Bone marrow smear:
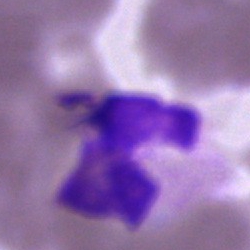 Specimen: bone marrow smear.
Cell: neutrophil (segmented).